Bone marrow smear:
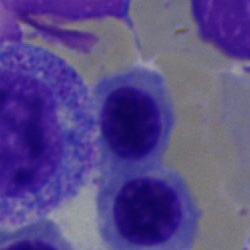Nucleated red blood cell.